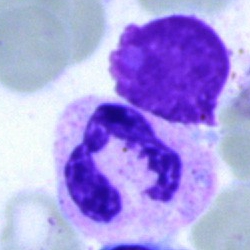 Impression — neutrophil (segmented).